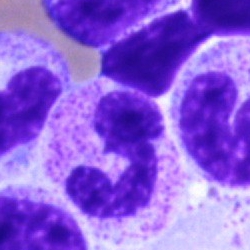 Cell type — polymorphonuclear neutrophil.